Bone marrow smear · field centered on one cell · 40× oil immersion — 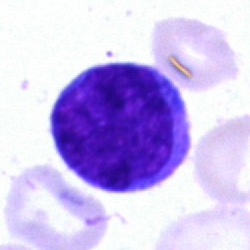 Q: What type of cell is this?
A: This is a blast.